Bone marrow smear: 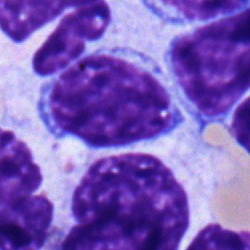Morphology consistent with a lymphocyte.